Bone marrow smear · 250×250.
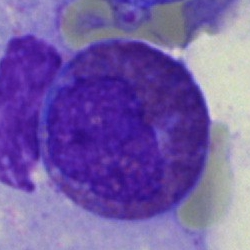

The cell shown is an eosinophil.